Brightfield microscopy, 40× oil immersion. 250×250. Bone marrow smear
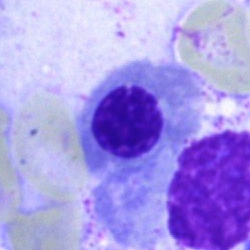{"cell_type": "nucleated red blood cell", "lineage": "erythroid"}